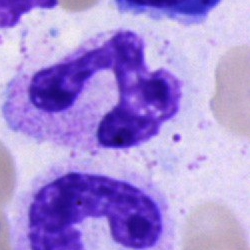Classification — polymorphonuclear neutrophil.